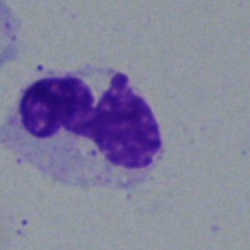Cell at the center identified as a polymorphonuclear neutrophil.